Bone marrow smear. May-Grünwald-Giemsa/Pappenheim stain.
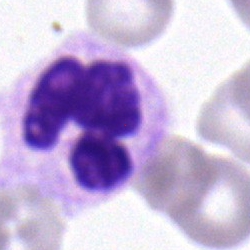

Impression → segmented neutrophil.